Bone marrow aspirate smear
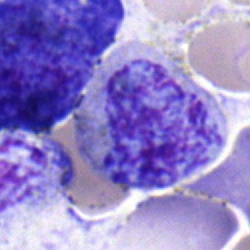
Specimen: bone marrow smear.
Classification: myelocyte.